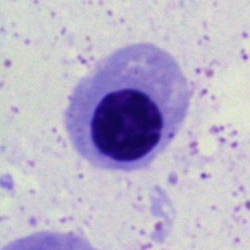

Specimen: bone marrow smear.
Cell: erythroblast.
Lineage: erythroid.